Bone marrow smear:
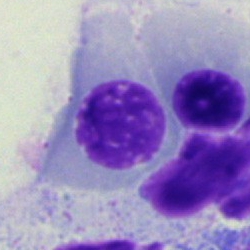

The cell shown is a normoblast.